Bone marrow smear · May-Grünwald-Giemsa stain — 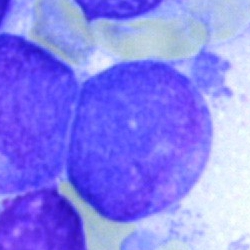 Morphology — blast.